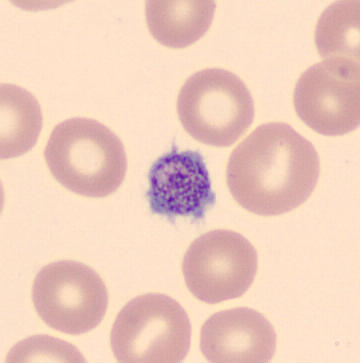

Acquisition: Peripheral blood smear.
Morphology consistent with a thrombocyte.